Image size 250×250. Bone marrow smear — 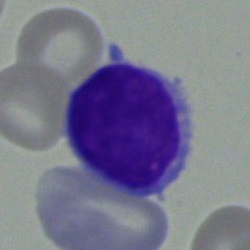Cell type: lymphocyte.